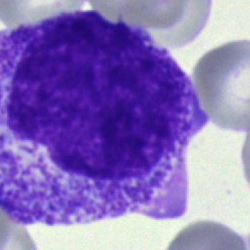 Cell: myelocyte.